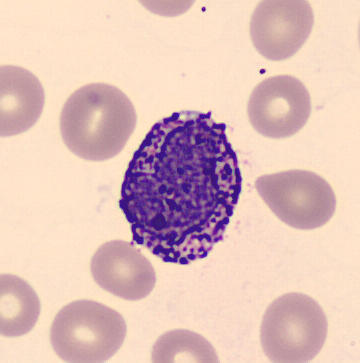 Morphology consistent with a basophilic granulocyte.

Preparation: Peripheral blood film.